Bone marrow smear: 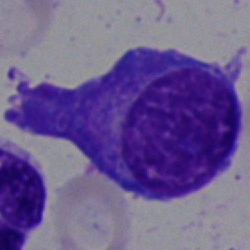 Q: What type of cell is this?
A: This is a plasma cell.